Brightfield microscopy, 40× oil immersion. Cropped around one cell. Bone marrow smear: 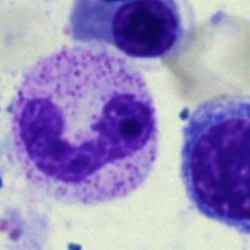 Showing a stab cell.